Bone marrow aspirate smear · 250 by 250 pixels: 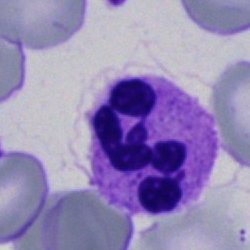 The cell shown is a neutrophil (segmented).